Bone marrow smear. 40× objective, oil immersion: 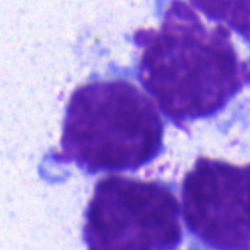
Cell — lymphocyte.